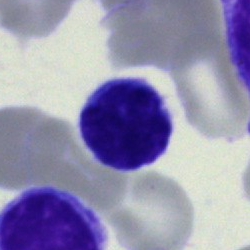 Lymphocyte.